Automated cell imaging (CellaVision DM96) · peripheral blood film · MGG stain
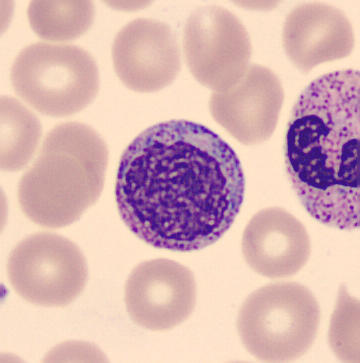 Cell: myelocyte.